Brightfield, 40× oil-immersion objective · bone marrow smear · May-Grünwald-Giemsa stain:
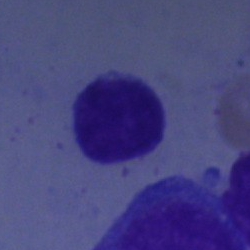
Cell at the center identified as a lymphocyte.